Cropped around one cell · bone marrow smear: 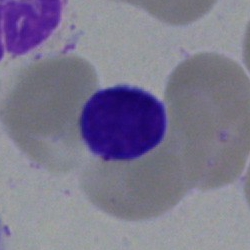
Cell: lymphocyte.